Peripheral blood smear. 100× oil immersion.
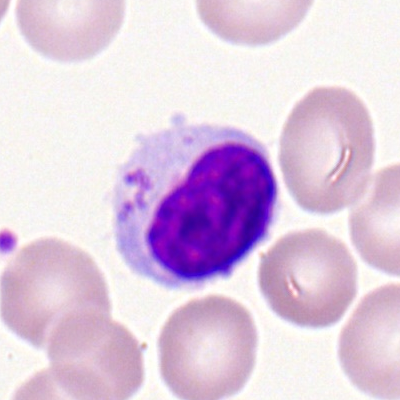

Impression → lymphocyte.